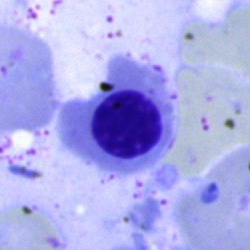 Classification: nucleated red cell.